Peripheral blood smear:
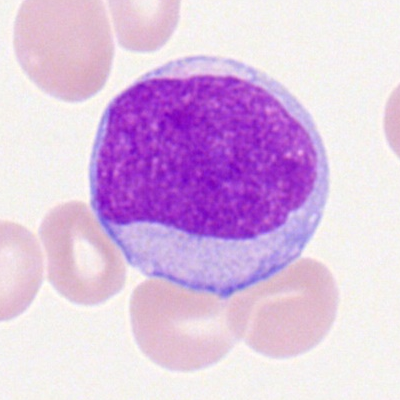 Q: Which cell type is shown here?
A: Myeloid blast.